Bone marrow aspirate smear. Pappenheim-stained: 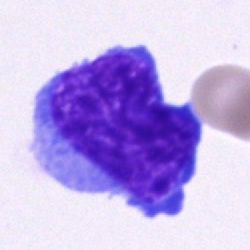
Specimen: bone marrow aspirate smear.
Cell type: blast cell.